Brightfield, 40× oil-immersion objective · bone marrow smear: 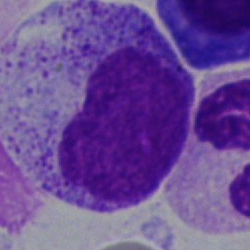

Impression → metamyelocyte.